Bone marrow smear — 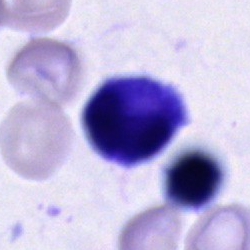The morphological class is unidentifiable cell.